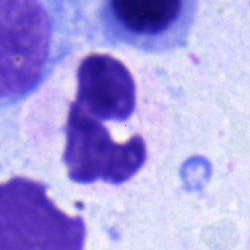

Morphology → neutrophil (segmented).